Peripheral blood smear
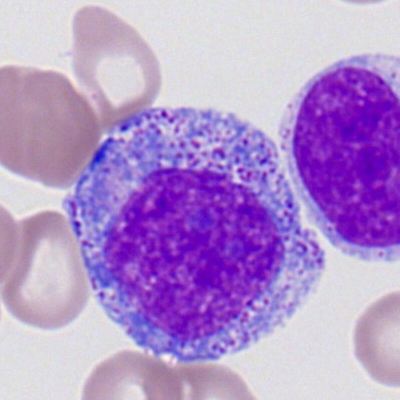Morphology → progranulocyte.